Bone marrow aspirate smear
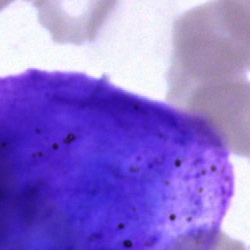

The cell is artifact.